Field centered on one cell. Romanowsky-stained. Peripheral blood smear
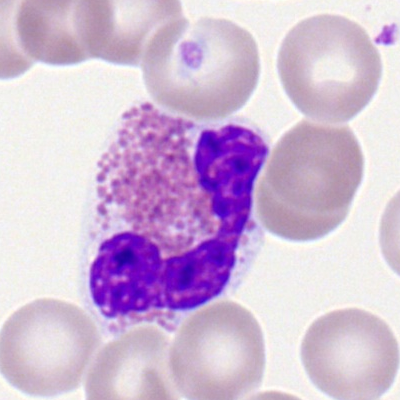
Q: Identify the cell.
A: Eosinophilic granulocyte.